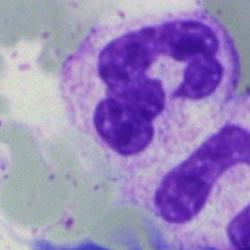 Cell at the center identified as a neutrophil (segmented).